Bone marrow aspirate smear.
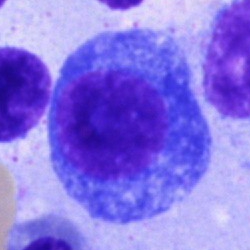

A plasma cell.